Peripheral blood smear; Romanowsky-type stain
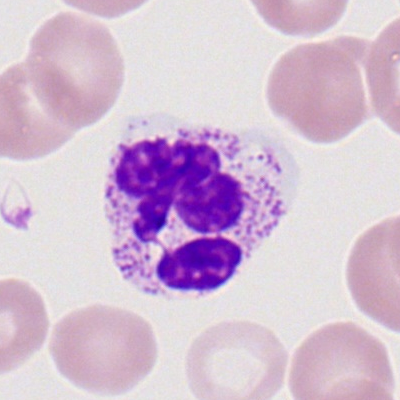

Morphological class: segmented neutrophil.